Bone marrow smear:
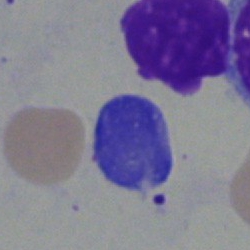Morphology consistent with an artefact.